Peripheral blood smear: 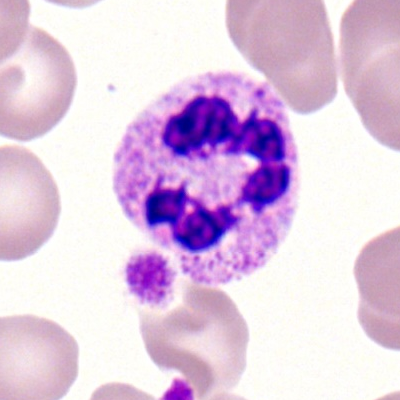
Segmented neutrophil.